Bone marrow smear:
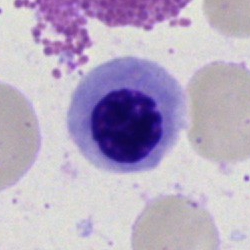The cell shown is a normoblast.